Bone marrow aspirate smear — 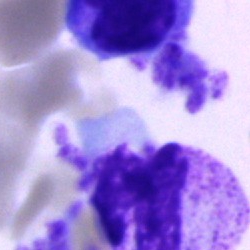Q: Which cell type is shown here?
A: Polymorphonuclear neutrophil.